Bone marrow smear. Pappenheim-stained: 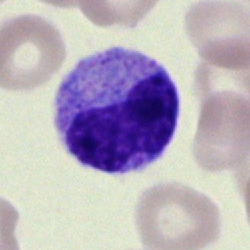 The cell shown is a metamyelocyte.